400 by 400 pixels; peripheral blood film:
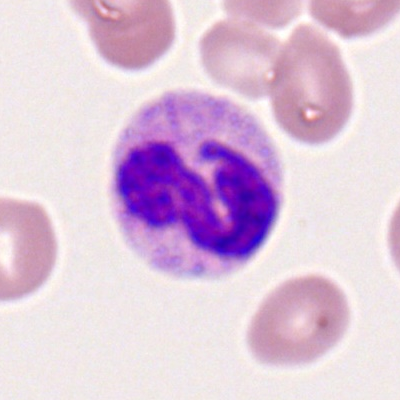 Cell = neutrophil (segmented).